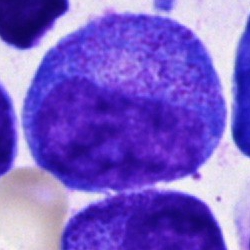

Morphology — progranulocyte.